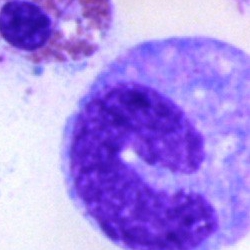Showing a monocyte.